Brightfield, 40× oil-immersion objective; bone marrow aspirate smear.
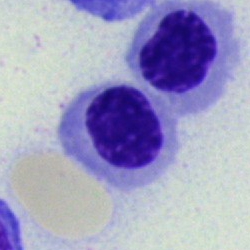

Q: What is shown here?
A: A normoblast.